Image size 250×250; bone marrow aspirate smear — 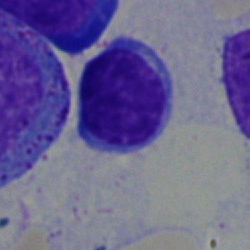Morphological class: lymphocyte.